Bone marrow smear.
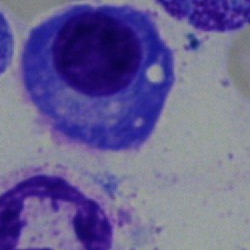
Cell = plasma cell.